Bone marrow aspirate smear; May-Grünwald-Giemsa stain
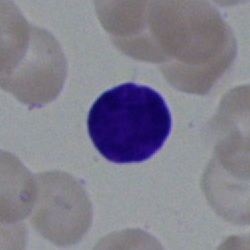
Classification: lymphocyte.